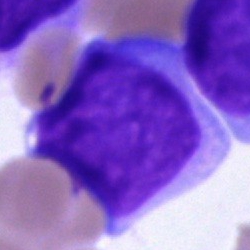 Q: What is shown here?
A: This is a blast.